Bone marrow smear.
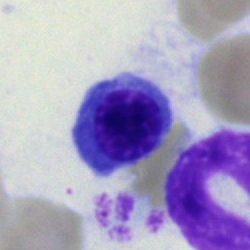

Specimen: bone marrow smear.
Morphological class: normoblast.
Lineage: erythroid.